Bone marrow smear: 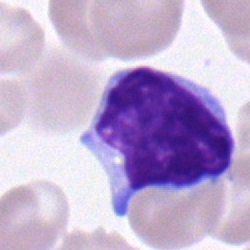 The classification is lymphocyte.